Image size 250×250; 40× oil immersion; bone marrow smear:
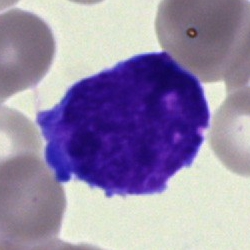 Q: Identify the cell.
A: This is a blast.